Bone marrow aspirate smear: 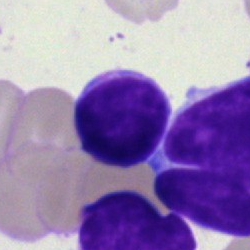 Specimen: bone marrow smear.
Classification: lymphocyte.